Bone marrow aspirate smear · image size 250×250 — 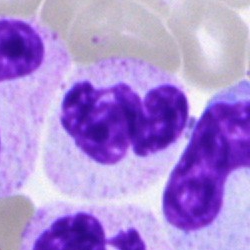
The cell shown is a segmented neutrophil.